Bone marrow aspirate smear. 250×250: 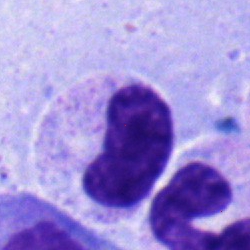

Morphology — band neutrophil.